Bone marrow smear; single-cell crop
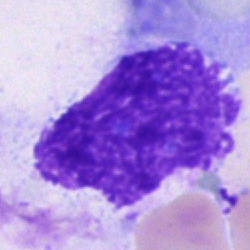 This is an artifact.